MGG-stained; bone marrow aspirate smear; 250×250 px
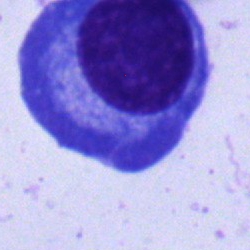
Q: Identify the cell.
A: Plasmacyte.